MGG-stained. Bone marrow smear:
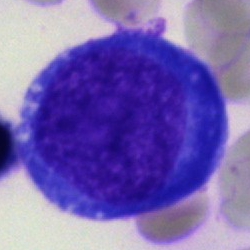
This is a blast cell.